Bone marrow aspirate smear.
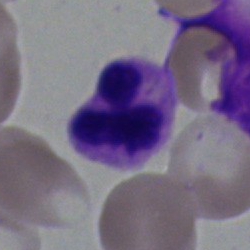
Morphology — polymorphonuclear neutrophil.